Image size 250×250. Bone marrow aspirate smear — 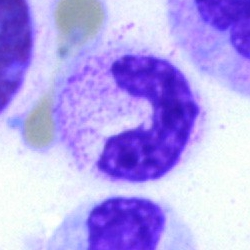
Morphological class — polymorphonuclear neutrophil.